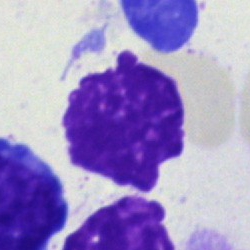

Q: What is shown here?
A: This is an artifact.